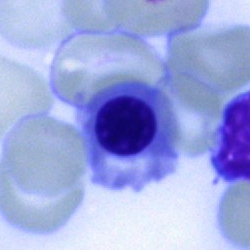 {"cell_type": "erythroblast", "lineage": "erythroid"}